Bone marrow smear. May-Grünwald-Giemsa stain: 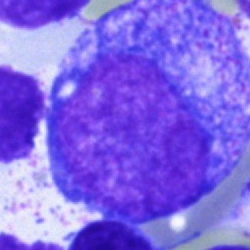Q: What cell is this?
A: It is a promyelocyte.